MGG-stained. Bone marrow smear:
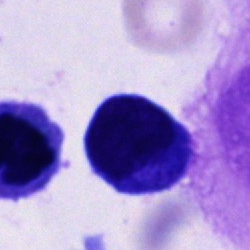

Unidentifiable cell.